40× objective, oil immersion · bone marrow smear:
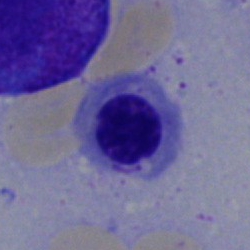 Q: What cell is this?
A: An erythroblast.